Bone marrow aspirate smear; MGG-stained
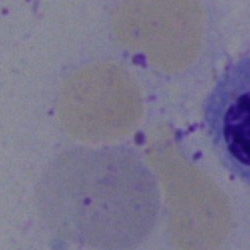
Classification: artefact.